Bone marrow aspirate smear: 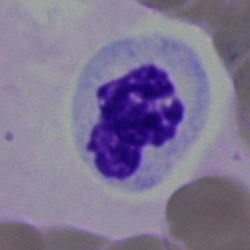{"cell_type": "neutrophil (segmented)"}